Cropped around one cell; bone marrow aspirate smear; 40× objective, oil immersion
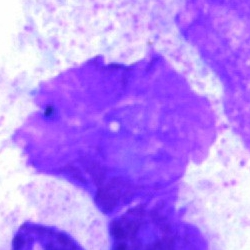 An artefact.